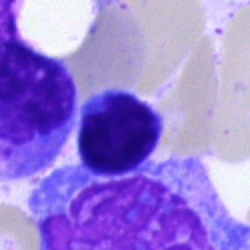The morphological class is lymphocyte.